Bone marrow smear.
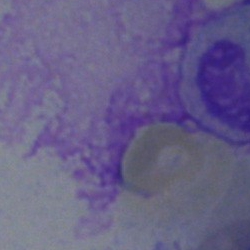Specimen: bone marrow aspirate smear.
Cell: artefact.